May-Grünwald-Giemsa stain. Bone marrow smear:
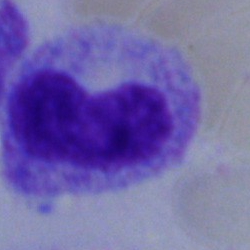
Q: What type of cell is this?
A: It is a metamyelocyte.